Cropped around one cell · bone marrow smear · brightfield microscopy, 40× oil immersion: 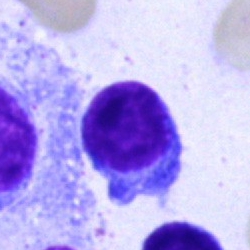{"cell_type": "lymphocyte", "lineage": "lymphoid"}